Bone marrow aspirate smear — 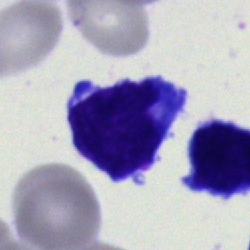This is a blast.